Bone marrow aspirate smear:
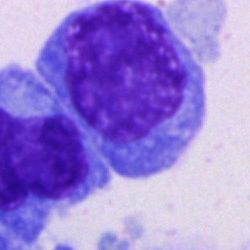
Cell type = plasmacyte.